Bone marrow aspirate smear — 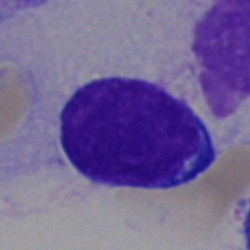 The cell shown is a lymphocyte.